Brightfield microscopy, 40× oil immersion · bone marrow smear: 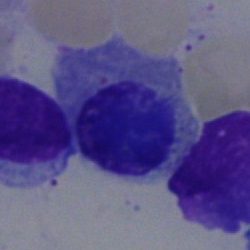

Specimen: bone marrow aspirate smear.
Cell type: nucleated red blood cell.
Lineage: erythroid.